Image size 250×250; bone marrow aspirate smear — 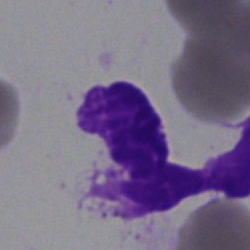
Morphology consistent with an artifact.